Bone marrow aspirate smear
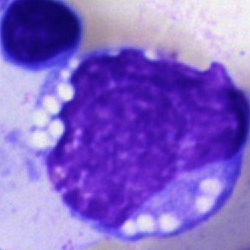Specimen: bone marrow smear.
Morphological class: monocyte.
Lineage: myeloid.